Bone marrow smear — 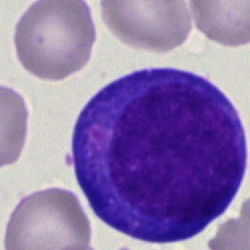
The classification is normoblast.